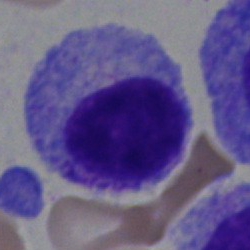Specimen: bone marrow smear.
Morphological class: myelocyte.